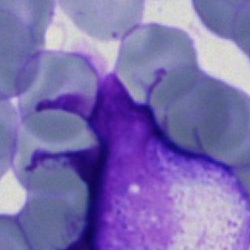

The cell shown is a blast.